Brightfield microscopy, 40× oil immersion · bone marrow aspirate smear — 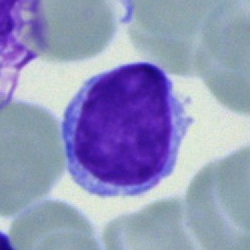 Cell type = lymphocyte.